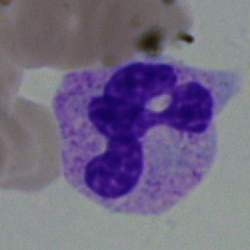Single-cell crop from a bone marrow smear: neutrophil (segmented).